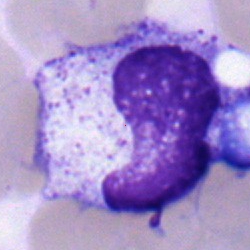This is a neutrophil (band).